Peripheral blood smear:
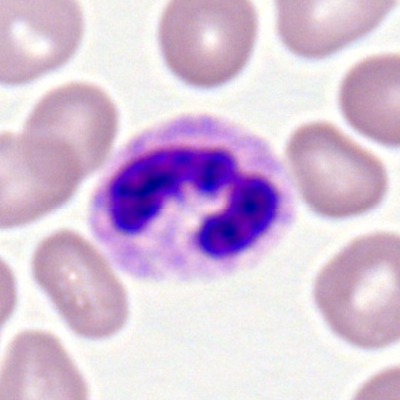 Cell type — neutrophil (segmented).